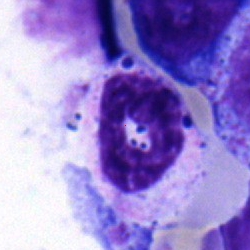
Cell — band-form neutrophil.